Bone marrow smear · single-cell crop
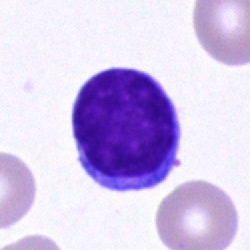Showing a lymphocyte.